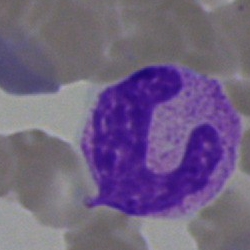 This is a polymorphonuclear neutrophil.